May-Grünwald-Giemsa/Pappenheim stain · bone marrow aspirate smear · brightfield, 40× oil-immersion objective — 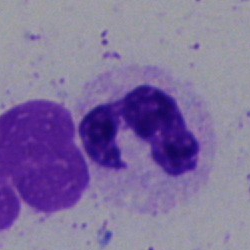
The cell shown is a segmented neutrophil.